Bone marrow smear; 250 by 250 pixels; MGG-stained: 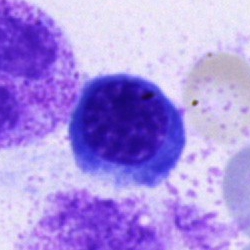 This is a normoblast.